May-Grünwald-Giemsa stain; bone marrow smear.
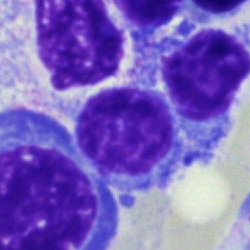 A nucleated red cell.